Bone marrow aspirate smear: 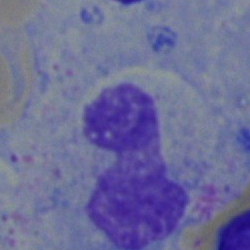 Cell — stab cell.